Romanowsky-type stain · peripheral blood film — 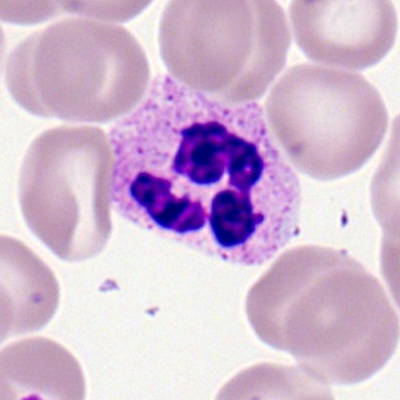Segmented neutrophil.